40× objective, oil immersion · bone marrow smear · Pappenheim-stained:
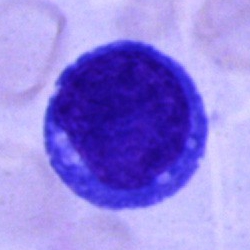

Q: Which cell type is shown here?
A: Blast.